Bone marrow aspirate smear. Brightfield, 40× oil-immersion objective. May-Grünwald-Giemsa stain
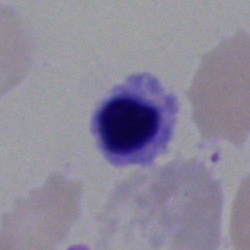
Q: What cell is this?
A: This is a nucleated red blood cell.